Bone marrow aspirate smear.
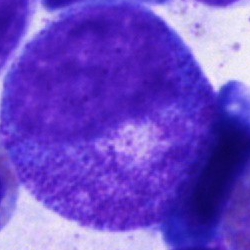Cell at the center identified as a promyelocyte.